Field centered on one cell; bone marrow smear
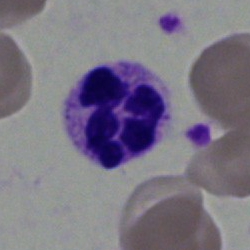Segmented neutrophil.